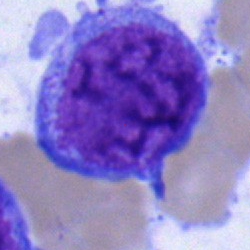
This is a blast.